Cropped around one cell · bone marrow aspirate smear
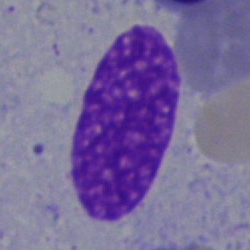

Cell at the center identified as an artifact.